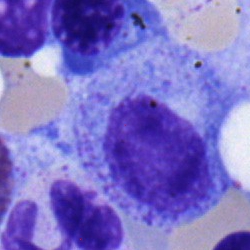Specimen: bone marrow smear.
Cell: myelocyte.
Lineage: myeloid.